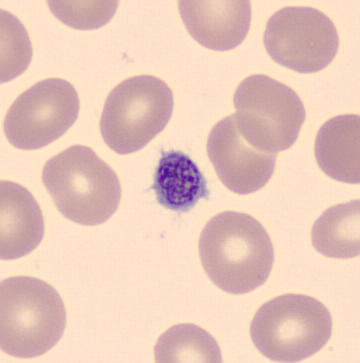
Acquisition: Peripheral blood smear; automated cell imaging (CellaVision DM96).

Showing a platelet.